Bone marrow aspirate smear: 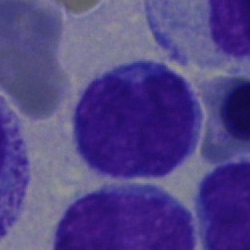 Specimen: bone marrow aspirate smear.
Morphological class: blast.